Bone marrow smear:
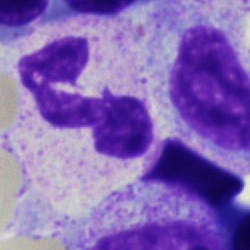

Cell at the center identified as a polymorphonuclear neutrophil.